Bone marrow aspirate smear — 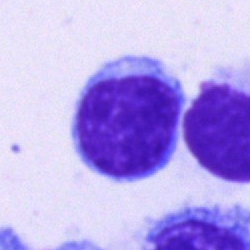 The classification is lymphocyte.